Bone marrow aspirate smear · 250×250 px: 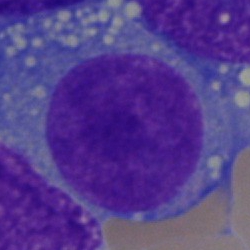
Impression — blast cell.